Bone marrow smear · 250×250 px — 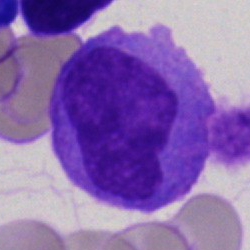 The cell shown is a monocyte.